Bone marrow smear; Pappenheim-stained.
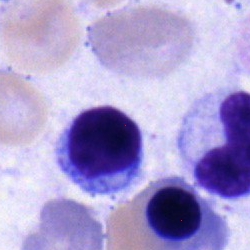Showing a lymphocyte.